Bone marrow smear; brightfield microscopy, 40× oil immersion
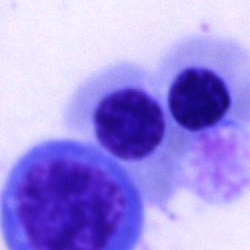

Showing a nucleated red cell.